Bone marrow aspirate smear — 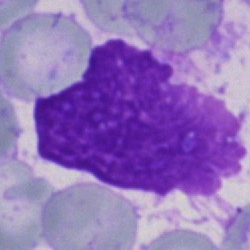

{"cell_type": "artefact"}